Peripheral blood film: 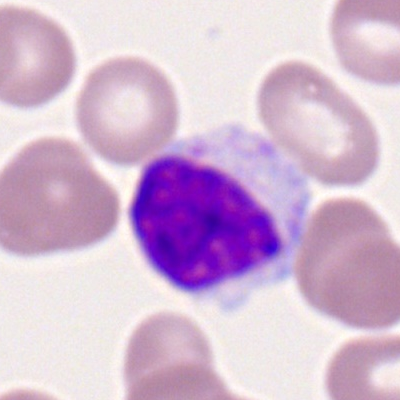
Q: Identify the cell.
A: A lymphocyte.